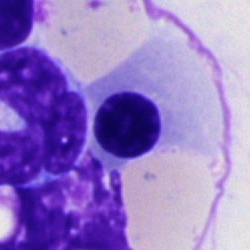 Impression — erythroblast.